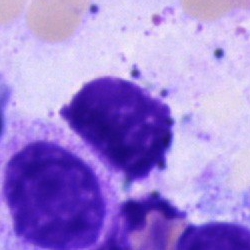
Cell type = unidentifiable cell.